Cropped around one cell. Bone marrow aspirate smear
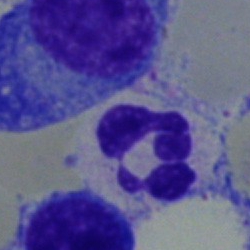Impression → segmented neutrophil.